Bone marrow smear — 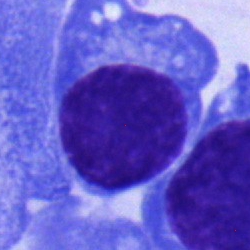

Morphology — plasma cell.